Bone marrow aspirate smear.
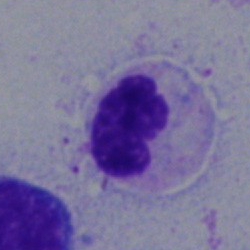This is a band neutrophil.